Bone marrow smear; May-Grünwald-Giemsa/Pappenheim stain:
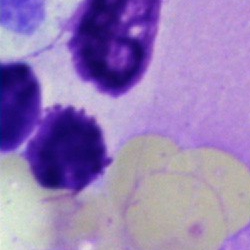 Morphological class — artifact.